Bone marrow smear:
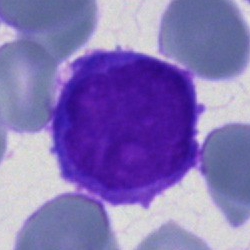
Q: What is shown here?
A: Blast.